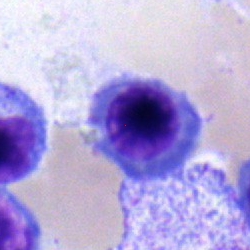 Impression — nucleated red blood cell.